Bone marrow aspirate smear. Brightfield microscopy, 40× oil immersion.
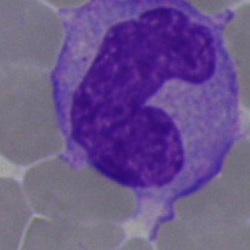

Specimen: bone marrow smear.
Cell type: monocyte.
Lineage: myeloid.